Bone marrow aspirate smear.
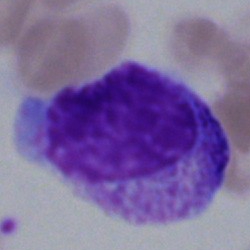
Morphological class = myelocyte.